Cropped around one cell · bone marrow smear: 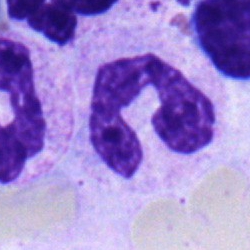
Q: What cell is this?
A: A stab cell.